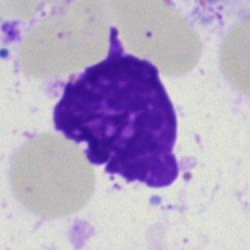
Impression → artifact.